May-Grünwald-Giemsa stain. Brightfield, 40× oil-immersion objective. Bone marrow aspirate smear:
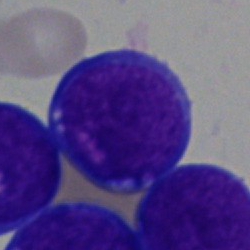
Morphology consistent with a blast.